May-Grünwald-Giemsa/Pappenheim stain; single-cell crop; bone marrow smear — 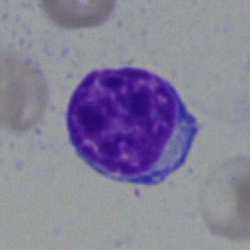

Cell type: lymphocyte.